Bone marrow aspirate smear — 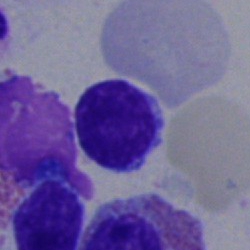

Morphology — lymphocyte.